Bone marrow aspirate smear. Image size 250×250. May-Grünwald-Giemsa stain: 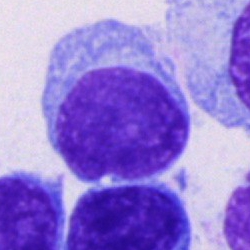 Impression → plasmacyte.